Bone marrow aspirate smear: 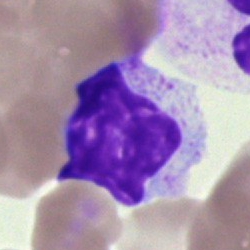Cell type — myelocyte.